Image size 250×250; bone marrow smear; cell of interest centered in the field:
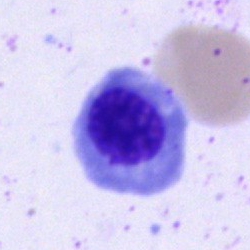Specimen: bone marrow smear.
Classification: nucleated red cell.
Lineage: erythroid.